Bone marrow aspirate smear: 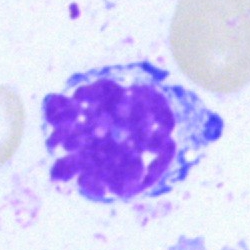

Q: What is shown here?
A: This is an artefact.